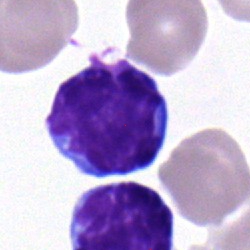
The cell type is lymphocyte.